Bone marrow aspirate smear.
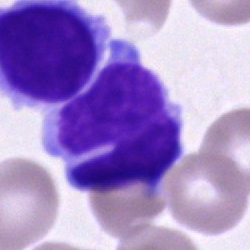
Showing a lymphocyte.